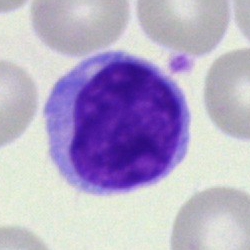
Morphology consistent with a lymphocyte.